Bone marrow smear.
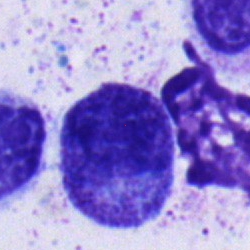 Myelocyte.